Bone marrow smear. Image size 250×250.
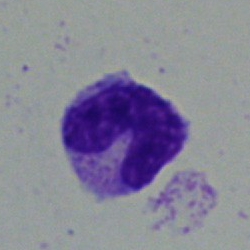{"cell_type": "band-form neutrophil"}